Peripheral blood smear. M8 digital microscope (Precipoint), 100× oil immersion. Cropped around one cell: 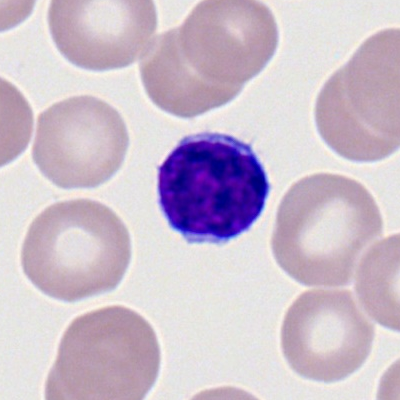 A lymphocyte.